Peripheral blood film; 100× oil immersion:
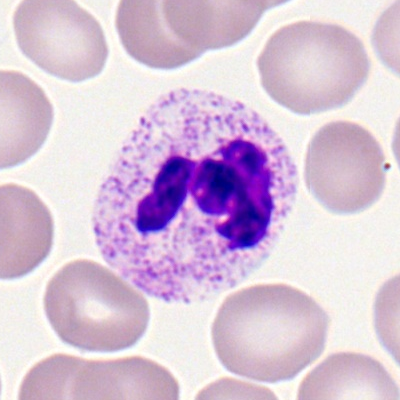 A neutrophil (segmented).